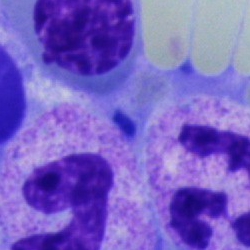
Cell type = polymorphonuclear neutrophil.